Bone marrow aspirate smear. May-Grünwald-Giemsa/Pappenheim stain:
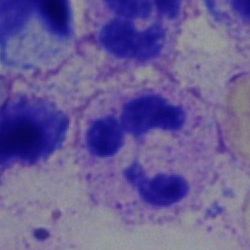

{"cell_type": "segmented neutrophil"}